Bone marrow aspirate smear.
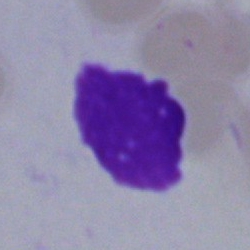 Artefact.